Peripheral blood film: 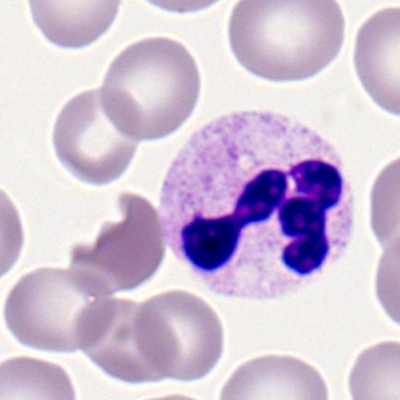 Q: Identify the cell.
A: This is a neutrophil (segmented).